Bone marrow aspirate smear; image size 250×250.
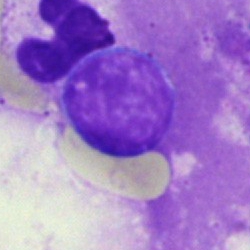
Impression — lymphocyte.